Field centered on one cell. Peripheral blood smear. 100× oil immersion: 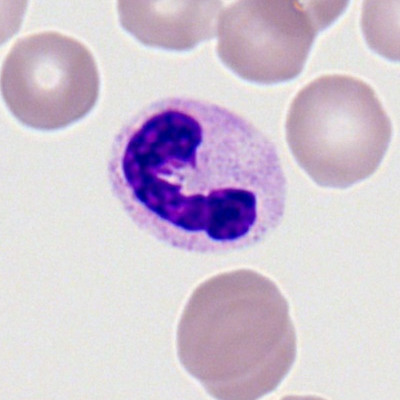 Cell at the center identified as a band-form neutrophil.